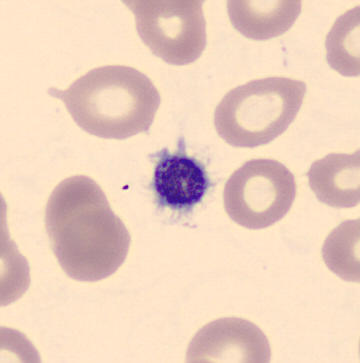
Morphology — platelet. 360×363 px. Peripheral blood film.